May-Grünwald-Giemsa stain · bone marrow smear — 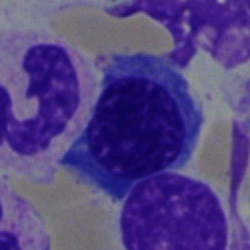 Impression → normoblast.